250×250; bone marrow smear; 40× oil immersion:
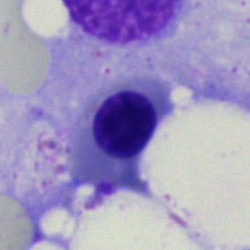

Cell at the center identified as a normoblast.